Bone marrow aspirate smear · 250×250 px:
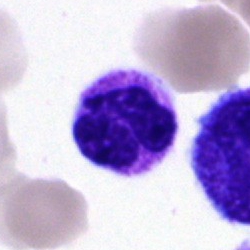Showing a polymorphonuclear neutrophil.